Bone marrow aspirate smear. Pappenheim-stained
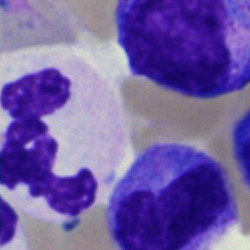
Impression — polymorphonuclear neutrophil.